Bone marrow smear.
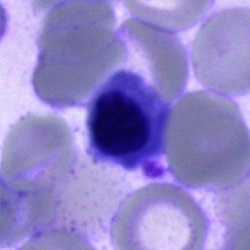
Morphology consistent with a nucleated red cell.